250 by 250 pixels. Bone marrow smear: 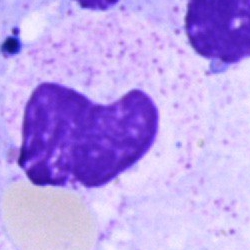

Cell — artifact.